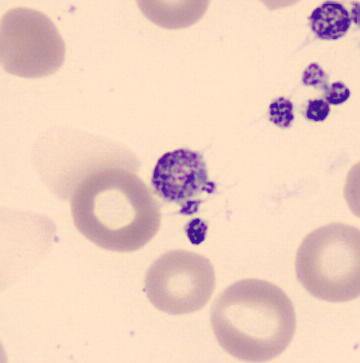
Acquisition: May-Grünwald-Giemsa-stained; peripheral blood film; imaged on a CellaVision DM96 analyser.
{"cell_type": "platelet"}